Bone marrow smear — 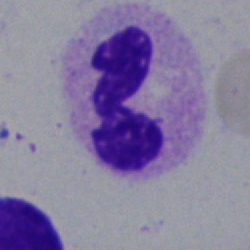
The cell is polymorphonuclear neutrophil.